Brightfield microscopy, 40× oil immersion · bone marrow smear.
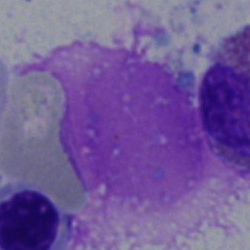

Q: What is shown here?
A: It is an artifact.